40× objective, oil immersion · bone marrow aspirate smear: 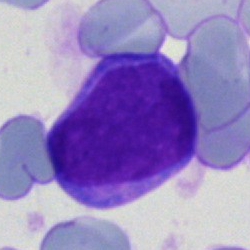

The classification is blast.